Bone marrow aspirate smear.
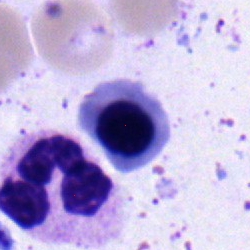
Cell at the center identified as a normoblast.